250 by 250 pixels; bone marrow aspirate smear:
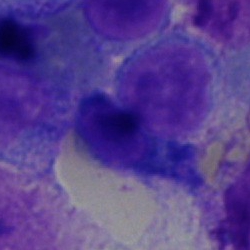

Morphology — lymphocyte.